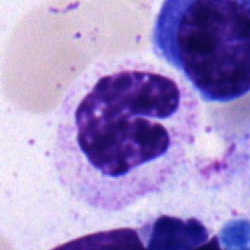 Morphology — band-form neutrophil.